Bone marrow smear; cell of interest centered in the field — 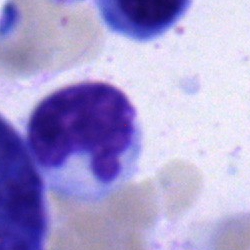
Impression → lymphocyte.